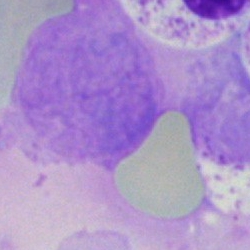

Artifact.